Image size 250×250 · MGG-stained · bone marrow smear.
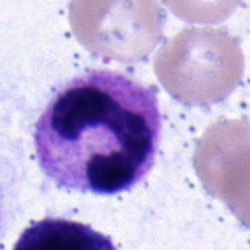

Impression → neutrophil (band).